250×250; bone marrow smear; single-cell crop.
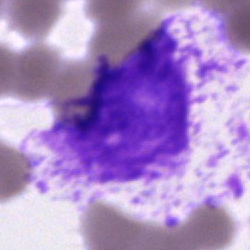Specimen: bone marrow smear.
Classification: artifact.